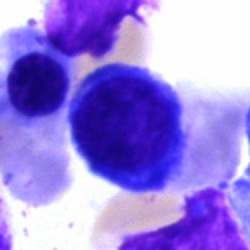

Single-cell crop from a bone marrow smear: erythroblast.